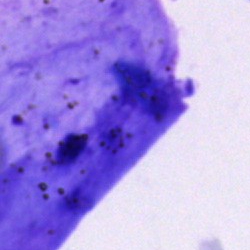

This is an artefact.